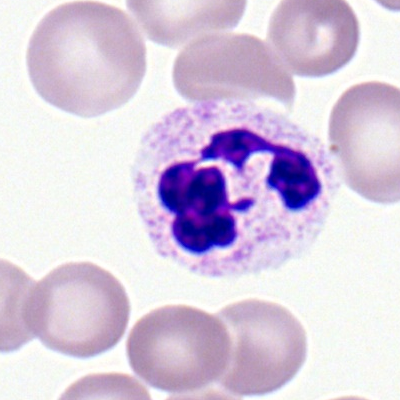{"cell_type": "segmented neutrophil"}